Brightfield, 40× oil-immersion objective · 250×250 px · bone marrow smear — 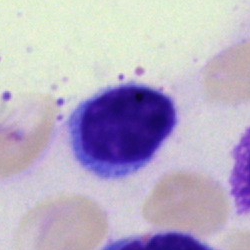

Cell at the center identified as a lymphocyte.